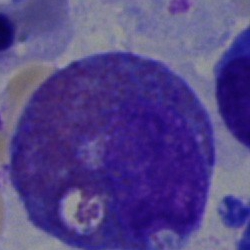
Showing an eosinophil.